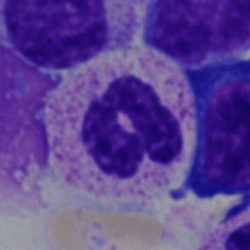

Showing a segmented neutrophil.